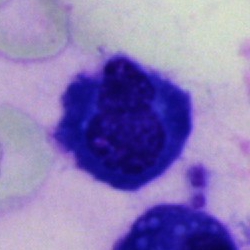
Cell at the center identified as a plasmacyte.